Bone marrow aspirate smear
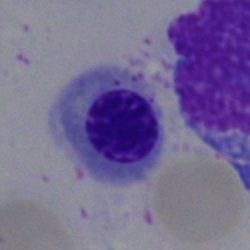
The cell shown is an erythroblast.